Bone marrow aspirate smear:
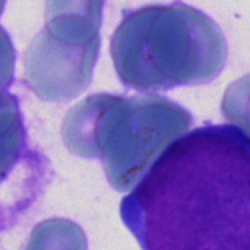
Blast cell.